40× objective, oil immersion · bone marrow smear · Pappenheim-stained
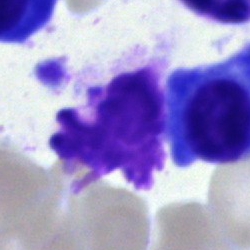
An artifact.